Peripheral blood smear. 100× oil immersion, 14.14 px/µm — 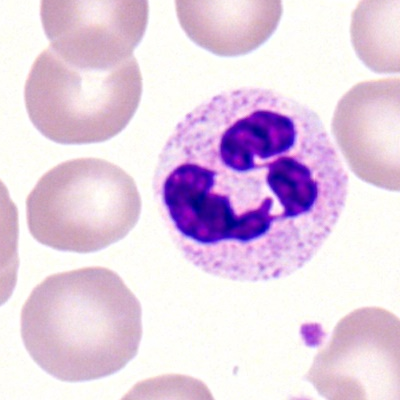
Specimen: peripheral blood film.
Cell type: polymorphonuclear neutrophil.
Lineage: myeloid.